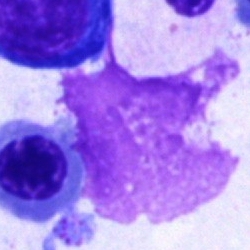Q: What is shown here?
A: This is an artifact.